Bone marrow aspirate smear — 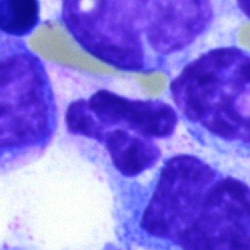
This is a polymorphonuclear neutrophil.